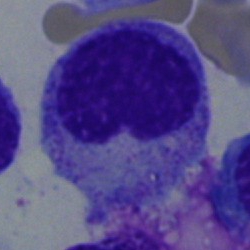

Specimen: bone marrow smear.
Cell type: myelocyte.
Lineage: myeloid.